Bone marrow smear. 40× objective, oil immersion. May-Grünwald-Giemsa stain: 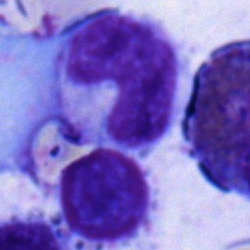
Morphology — band-form neutrophil.